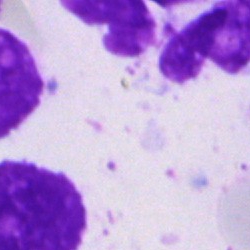 Morphological class = artifact.